Bone marrow smear · cropped around one cell · brightfield microscopy, 40× oil immersion — 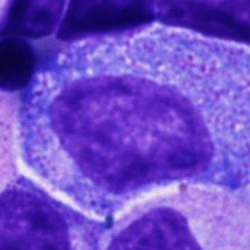 Q: What is the morphological classification of this cell?
A: This is a progranulocyte.